Peripheral blood smear:
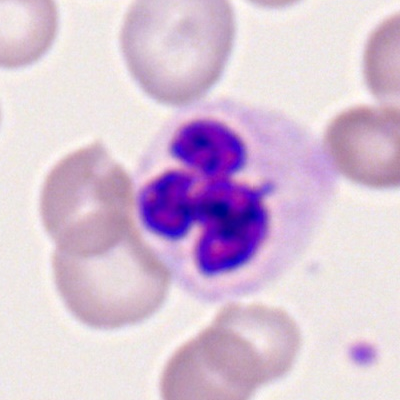Classification: segmented neutrophil.